Bone marrow smear · MGG-stained
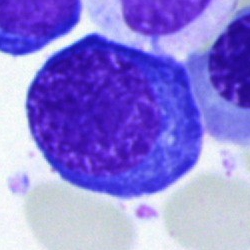Classification = normoblast.